Bone marrow aspirate smear; Pappenheim-stained
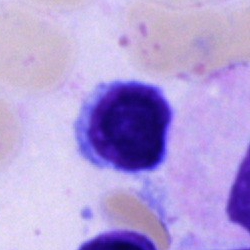

Cell at the center identified as a lymphocyte.